Peripheral blood smear. 400×400 px. 100× objective, oil immersion: 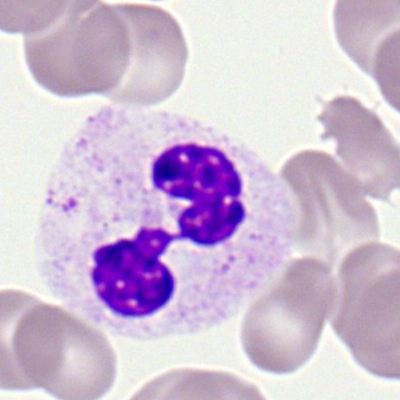The classification is segmented neutrophil.